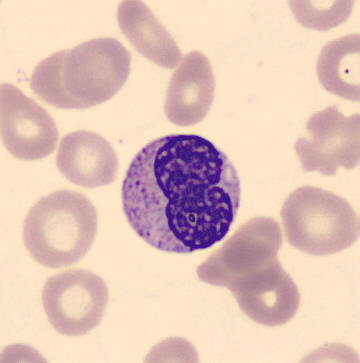{"cell_type": "metamyelocyte", "lineage": "myeloid"} 360 by 363 pixels. Peripheral blood film.